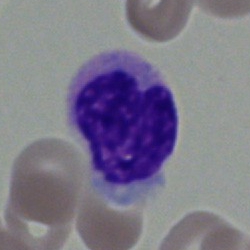 Cell type: neutrophil (band).